Bone marrow aspirate smear.
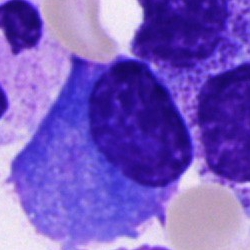
The cell type is plasmacyte.